Bone marrow smear. 40× objective, oil immersion — 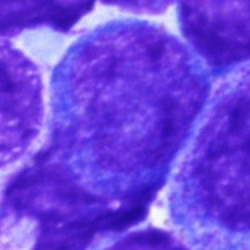
Q: What is the morphological classification of this cell?
A: A progranulocyte.